Bone marrow smear — 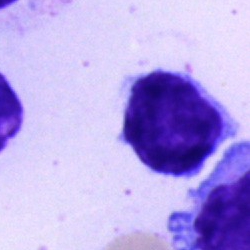The cell shown is a lymphocyte.